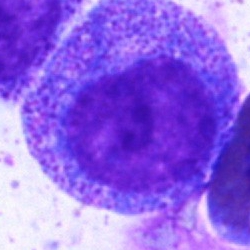The cell shown is a progranulocyte.